Bone marrow aspirate smear. Brightfield, 40× oil-immersion objective — 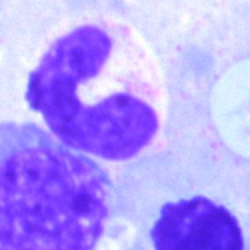 Impression — band-form neutrophil.